Peripheral blood film · single-cell crop · 400×400 px
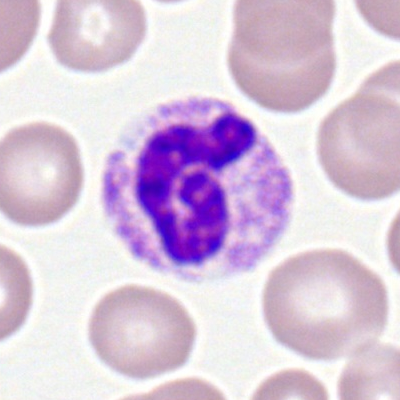 Segmented neutrophil.